Peripheral blood film. 400×400
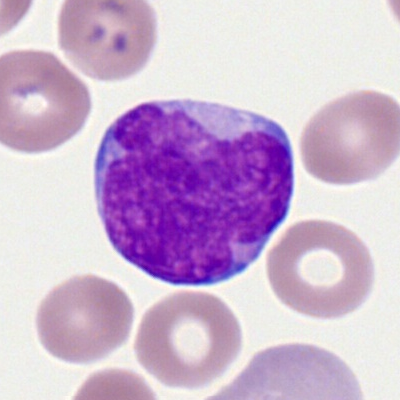 Specimen: peripheral blood smear.
Morphological class: myeloblast.
Lineage: myeloid.